40× oil immersion. Bone marrow aspirate smear. Image size 250×250
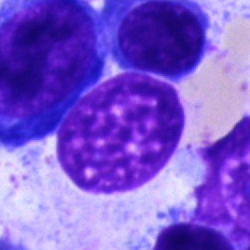

Impression — artifact.